Bone marrow aspirate smear. 250×250. Brightfield, 40× oil-immersion objective.
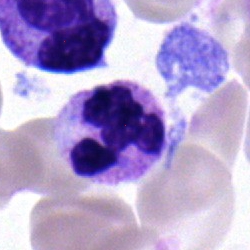
{"cell_type": "neutrophil (segmented)", "lineage": "myeloid"}